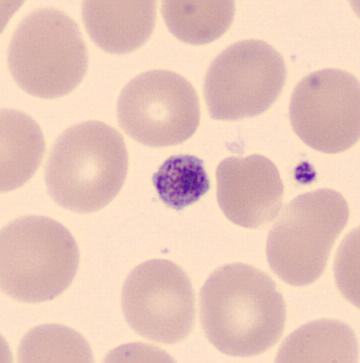

A platelet (thrombocyte).
Peripheral blood film.